Bone marrow smear: 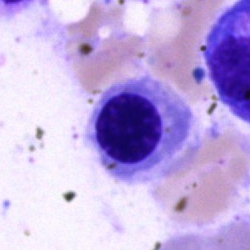 Q: What cell is this?
A: This is an erythroblast.